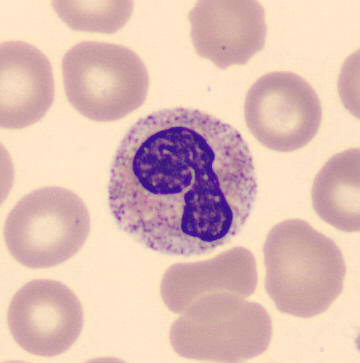

360×363 px; peripheral blood smear.
Band neutrophil.